Bone marrow smear. May-Grünwald-Giemsa/Pappenheim stain — 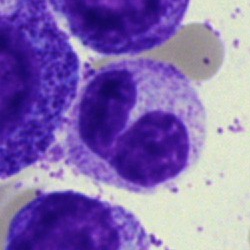

Q: Which cell type is shown here?
A: A segmented neutrophil.